Bone marrow smear.
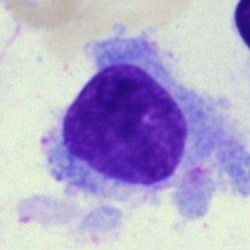
{"cell_type": "hairy cell", "lineage": "lymphoid"}